Bone marrow smear; 40× oil immersion; May-Grünwald-Giemsa/Pappenheim stain
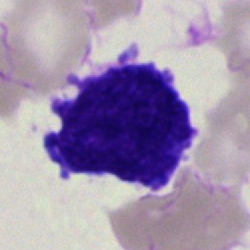 The cell is blast cell.